Peripheral blood smear · Romanowsky-type stain · 400 by 400 pixels — 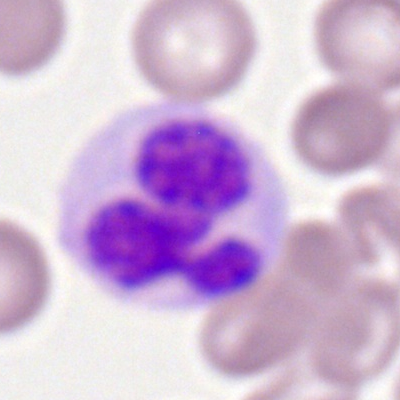

Impression → monocyte.